Bone marrow aspirate smear: 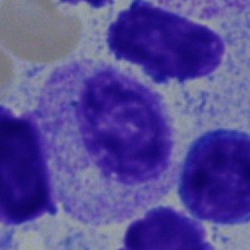

Myelocyte.